Bone marrow smear — 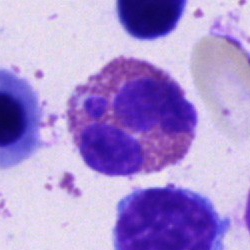Cell at the center identified as an eosinophil.